250×250; bone marrow smear
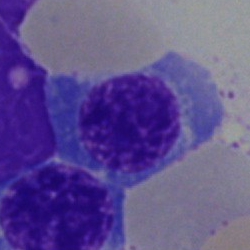 Morphology consistent with a nucleated red cell.